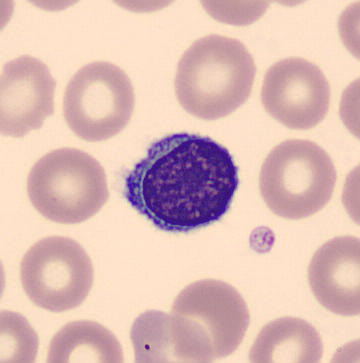 Morphology → lymphocyte.

Peripheral blood smear.